Bone marrow aspirate smear: 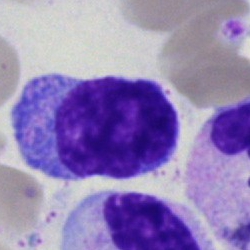
Cell at the center identified as a lymphocyte.